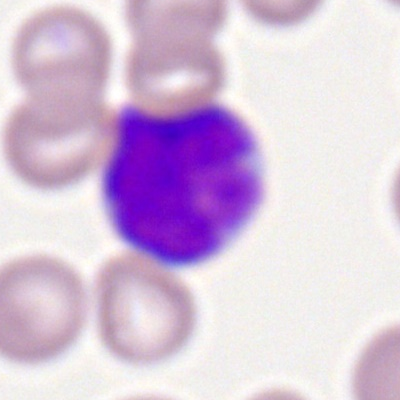 Q: What is shown here?
A: This is a myeloblast.